Bone marrow aspirate smear; brightfield, 40× oil-immersion objective.
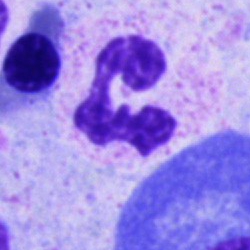This is a neutrophil (segmented).